Bone marrow smear. 250 by 250 pixels. 40× oil immersion.
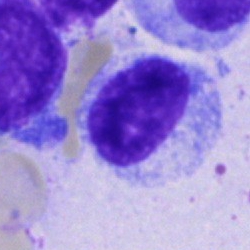 A myelocyte.